Bone marrow aspirate smear:
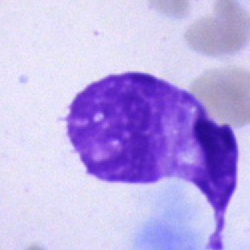Morphology consistent with an artefact.